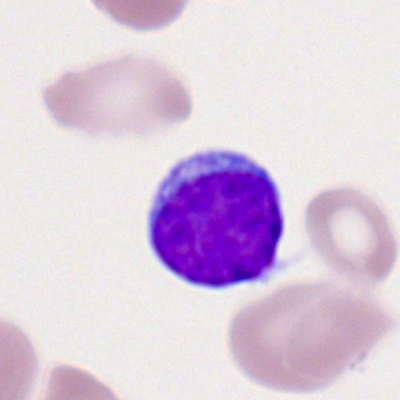 Peripheral blood film, cell at the center — typical lymphocyte.